Bone marrow aspirate smear; 40× oil immersion:
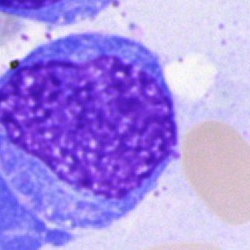Showing a blast.